Cell of interest centered in the field · bone marrow smear
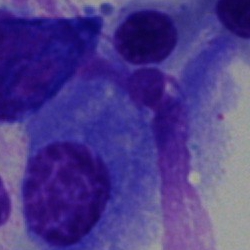

Impression — plasma cell.